Bone marrow smear — 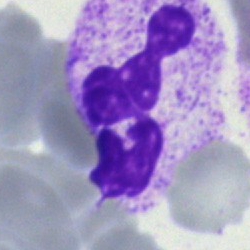
Morphological class — segmented neutrophil.